Bone marrow smear:
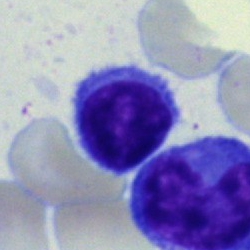
This is a lymphocyte.